May-Grünwald-Giemsa stain. Bone marrow aspirate smear. 250×250 px: 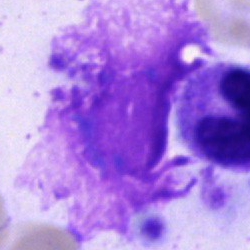
An artifact.